100× oil immersion · peripheral blood smear.
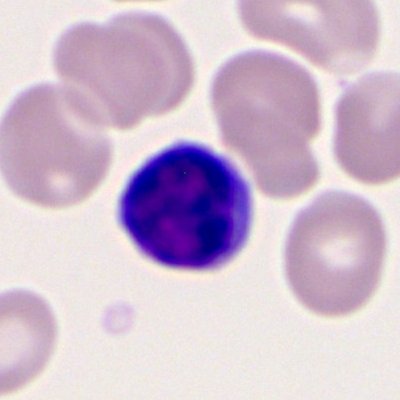

The morphological class is typical lymphocyte.